Bone marrow smear — 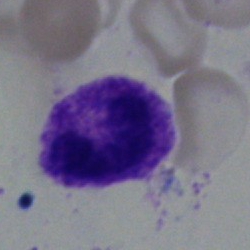 Neutrophil (segmented).